Bone marrow smear
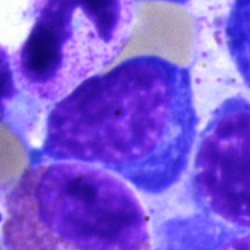

Showing a nucleated red blood cell.